Bone marrow smear; 40× oil immersion — 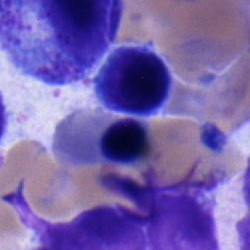Cell at the center identified as an erythroblast.